Bone marrow aspirate smear.
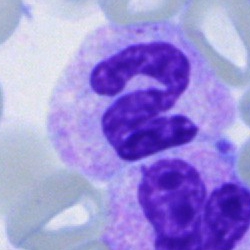 {"cell_type": "neutrophil (segmented)", "lineage": "myeloid"}